Cropped around one cell; peripheral blood smear:
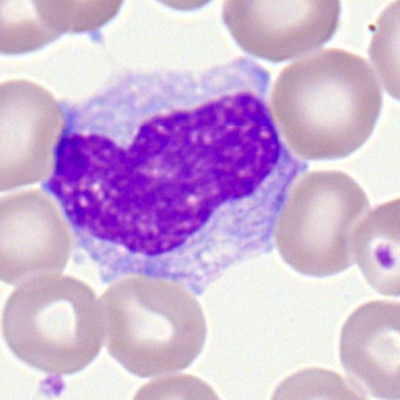

Q: Identify the cell.
A: Monocyte.